Bone marrow smear — 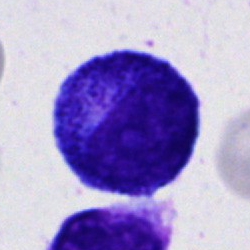 The cell type is promyelocyte.